Peripheral blood smear — 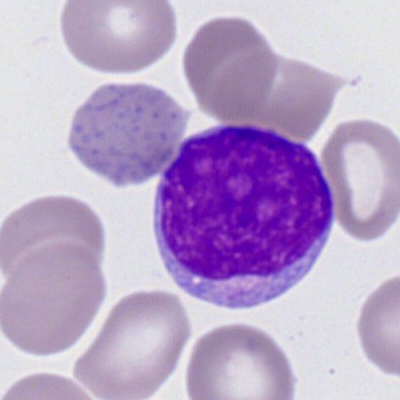A myeloid blast.